Bone marrow smear.
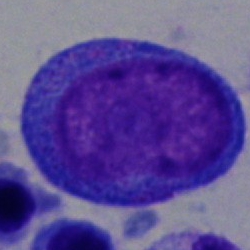
Showing a promyelocyte.